Bone marrow smear
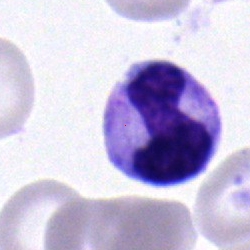 Morphology consistent with a neutrophil (band).